Bone marrow smear
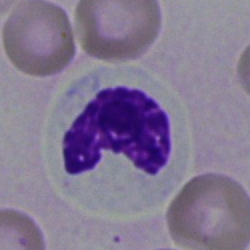

Impression → metamyelocyte.